Peripheral blood smear · 400 by 400 pixels: 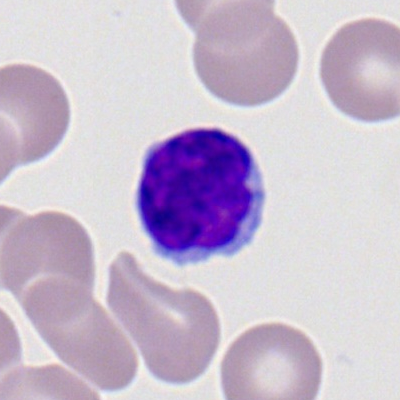
Specimen: peripheral blood smear.
Classification: typical lymphocyte.